Bone marrow aspirate smear: 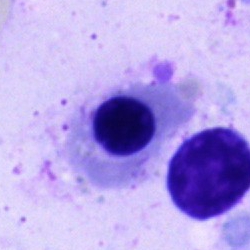 This is a normoblast.